Bone marrow smear
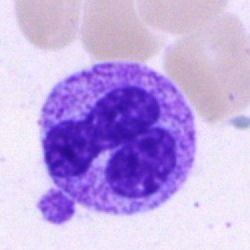Morphological class: neutrophil (segmented).